May-Grünwald-Giemsa/Pappenheim stain. Bone marrow smear
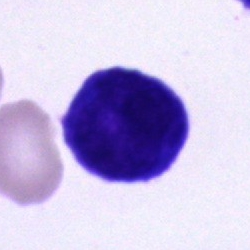
Morphology → unidentifiable cell.